Bone marrow smear:
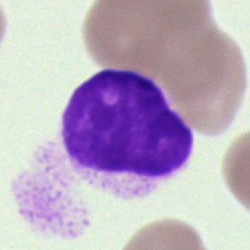

Morphology — artifact.